Bone marrow smear:
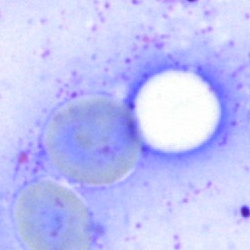

Impression — artifact.